Pappenheim-stained; cell of interest centered in the field; bone marrow smear:
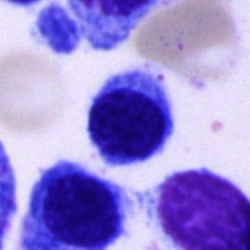

Specimen: bone marrow aspirate smear.
Classification: lymphocyte.